Peripheral blood film:
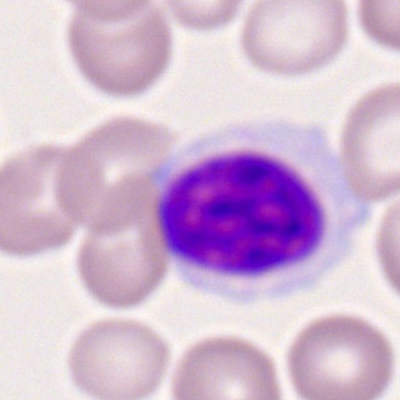
Q: Which cell type is shown here?
A: It is a lymphocyte.